Pappenheim-stained; bone marrow smear; 250×250 px:
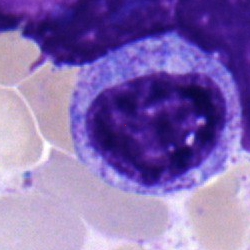
Cell at the center identified as a myelocyte.